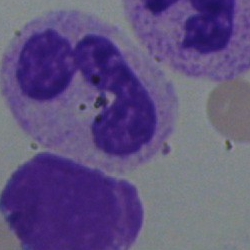
Specimen: bone marrow aspirate smear.
Cell type: polymorphonuclear neutrophil.
Lineage: myeloid.